Single-cell crop · image size 250×250 · bone marrow smear.
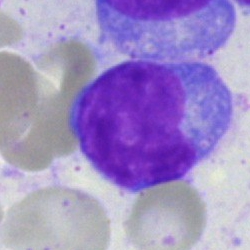{"cell_type": "blast cell"}